Bone marrow aspirate smear.
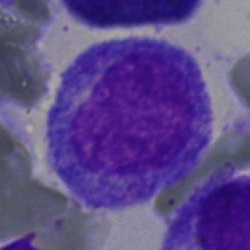 Cell = myelocyte.